Bone marrow smear: 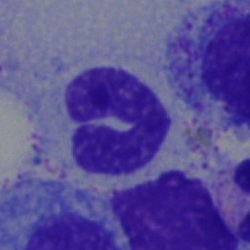

A polymorphonuclear neutrophil.